250 by 250 pixels · bone marrow smear:
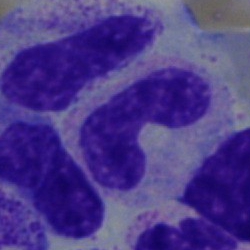
Neutrophil (band).